Cell of interest centered in the field. Bone marrow aspirate smear. Pappenheim-stained
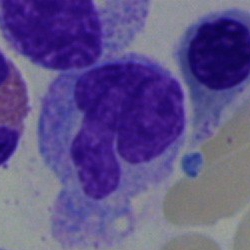
Morphology → monocyte.